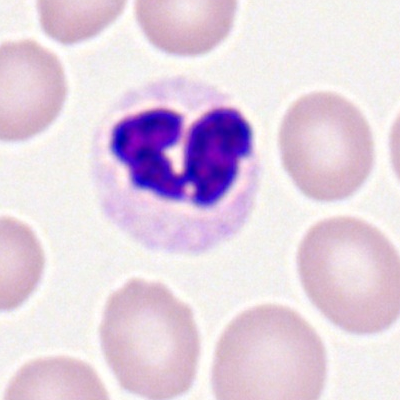

Q: What is the morphological classification of this cell?
A: A neutrophil (segmented).